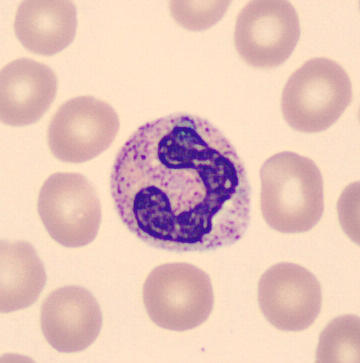

May Grünwald-Giemsa stain.
Specimen: peripheral blood film.
Classification: band neutrophil.
Lineage: myeloid.